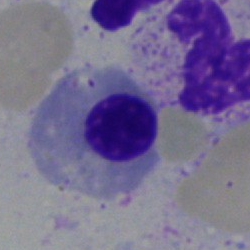

Q: Which cell type is shown here?
A: A nucleated red cell.